Field centered on one cell; bone marrow smear.
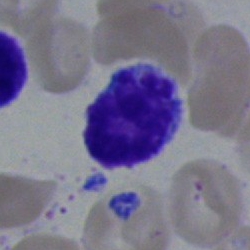

Classification = lymphocyte.